Bone marrow aspirate smear.
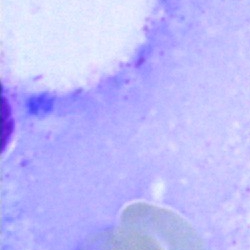

Morphology — artifact.